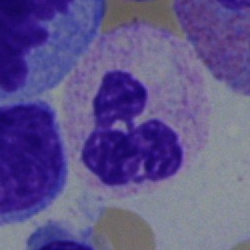

Morphology consistent with a polymorphonuclear neutrophil.